Bone marrow smear.
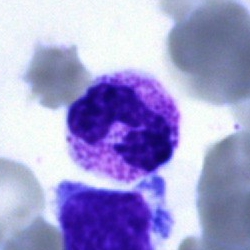 Specimen: bone marrow smear.
Cell type: segmented neutrophil.
Lineage: myeloid.